Bone marrow smear: 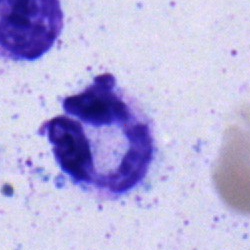Specimen: bone marrow aspirate smear.
Morphological class: segmented neutrophil.
Lineage: myeloid.